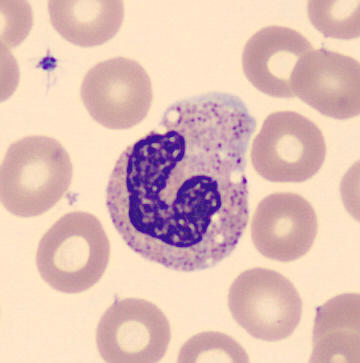 {"cell_type": "stab cell"}

Cell of interest centered in the field · MGG stain · peripheral blood smear.